Bone marrow smear — 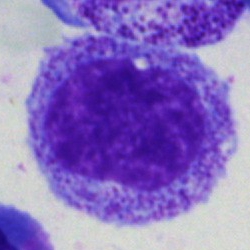

{"cell_type": "progranulocyte", "lineage": "myeloid"}